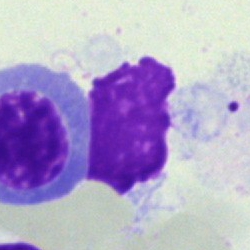 Cell type — artefact.